Peripheral blood film: 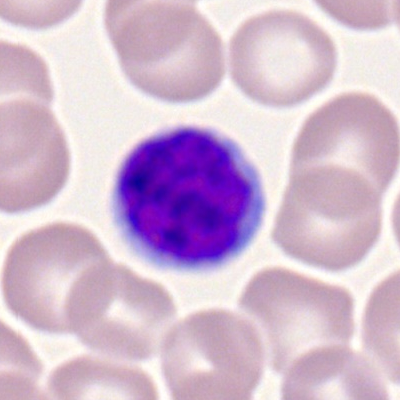Cell type = typical lymphocyte.